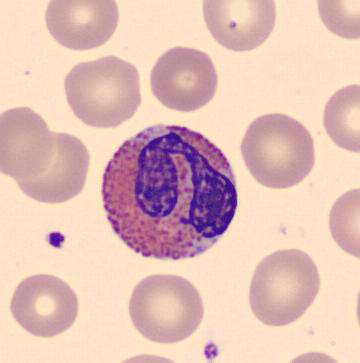

The cell is eosinophil.
Peripheral blood film.